Brightfield, 40× oil-immersion objective · cell of interest centered in the field · bone marrow smear.
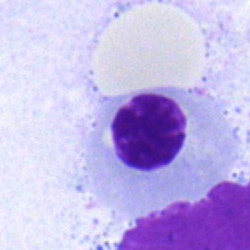 Cell type = nucleated red blood cell.